Bone marrow smear; cell of interest centered in the field; brightfield, 40× oil-immersion objective — 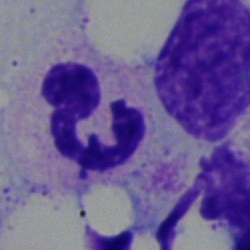
Classification: polymorphonuclear neutrophil.